Bone marrow aspirate smear; single-cell crop: 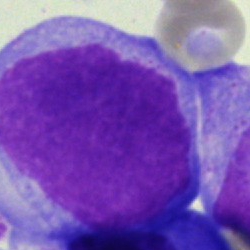 Morphological class — blast.